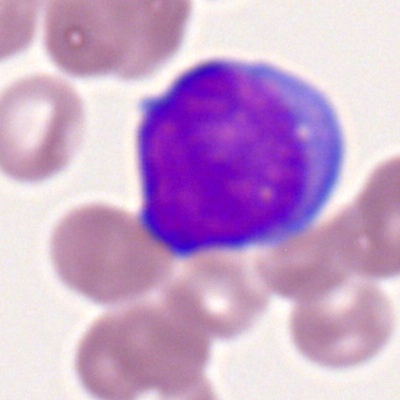Impression → myeloblast.